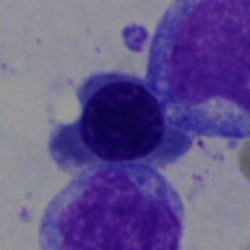Erythroblast.